Single-cell crop. 400 by 400 pixels. Peripheral blood smear: 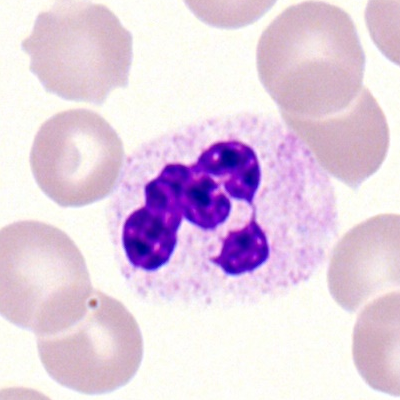 A neutrophil (segmented).